Bone marrow smear: 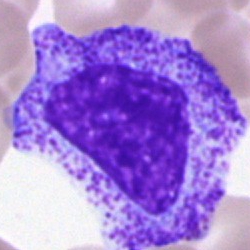 Morphological class = myelocyte.